Bone marrow aspirate smear.
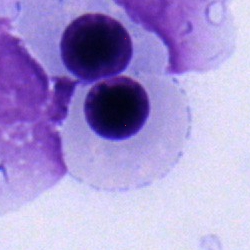

The cell type is nucleated red cell.